Pappenheim-stained · bone marrow aspirate smear.
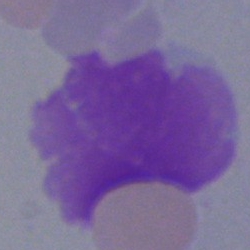The classification is artifact.